Peripheral blood film:
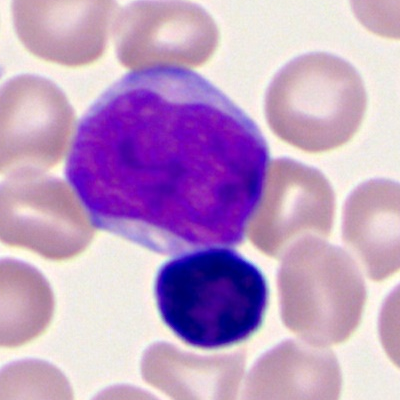 Impression — myeloblast.